40× oil immersion. Image size 250×250. Bone marrow aspirate smear
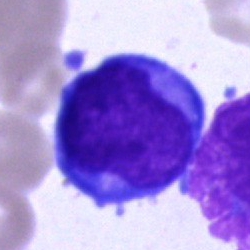
Morphology → blast cell.